Bone marrow aspirate smear — 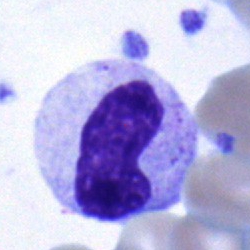Q: What type of cell is this?
A: Band neutrophil.